Bone marrow aspirate smear: 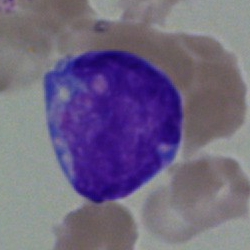 Impression — blast cell.